Bone marrow smear. Brightfield, 40× oil-immersion objective. May-Grünwald-Giemsa stain.
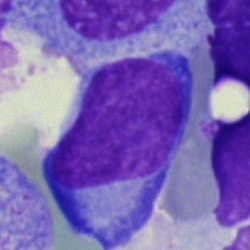

Showing a blast.